Bone marrow smear. MGG-stained. Cropped around one cell
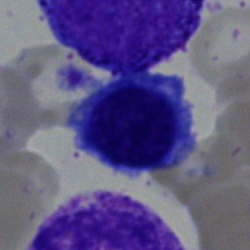

Morphology consistent with a nucleated red blood cell.